Bone marrow aspirate smear; single-cell crop
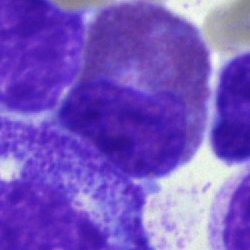

This is a neutrophil (segmented).